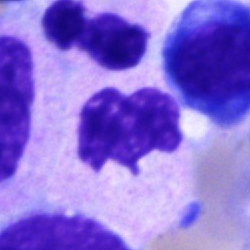 Classification — segmented neutrophil.